Single-cell crop. Bone marrow aspirate smear. May-Grünwald-Giemsa/Pappenheim stain:
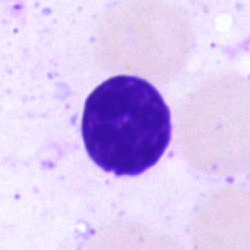 The cell type is artifact.